Bone marrow smear.
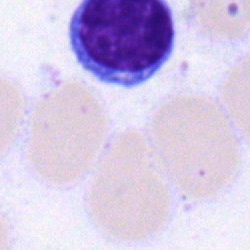 Showing a lymphocyte.